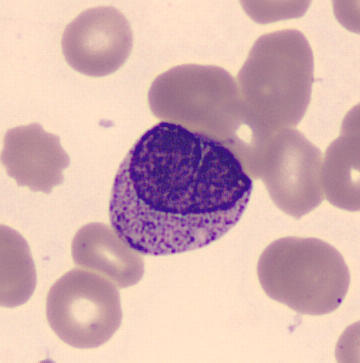

Classification = metamyelocyte.

Acquisition: Peripheral blood film.